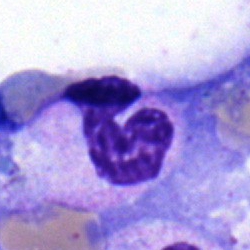
A stab cell on a bone marrow smear.